Romanowsky-stained; peripheral blood smear; image size 400×400.
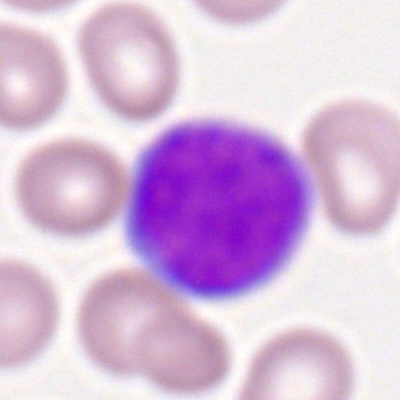 Cell type = myeloblast.